Bone marrow smear: 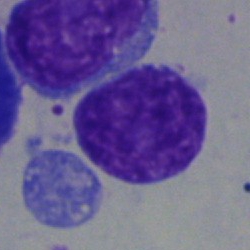

Cell type: blast.